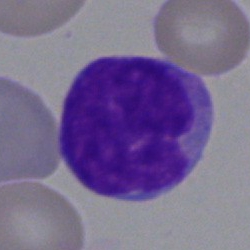 Q: Identify the cell.
A: It is a blast cell.